Bone marrow aspirate smear; brightfield, 40× oil-immersion objective — 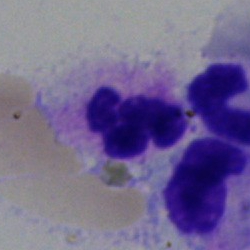

The cell shown is a polymorphonuclear neutrophil.